Bone marrow aspirate smear — 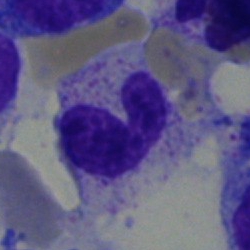Showing a stab cell.